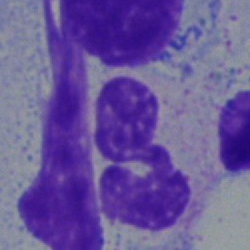

The cell is polymorphonuclear neutrophil.